Single-cell crop; bone marrow aspirate smear: 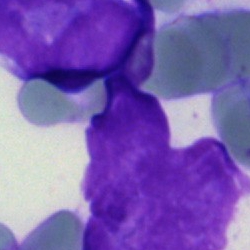Morphology consistent with an artefact.